250×250 px · bone marrow smear
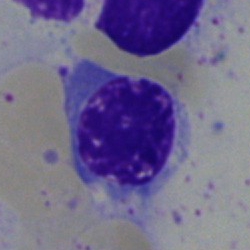
Cell — nucleated red cell.